Bone marrow aspirate smear: 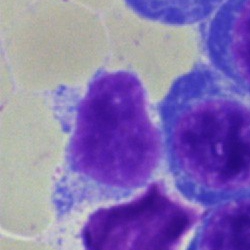

The cell is artifact.